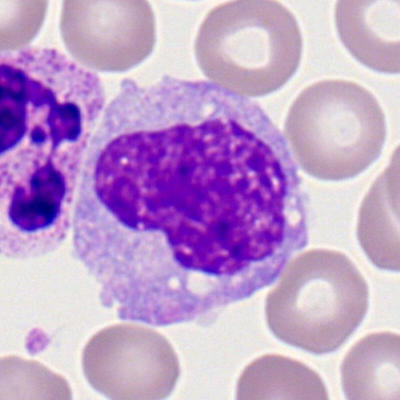Impression — monocyte.